Field centered on one cell. Peripheral blood smear.
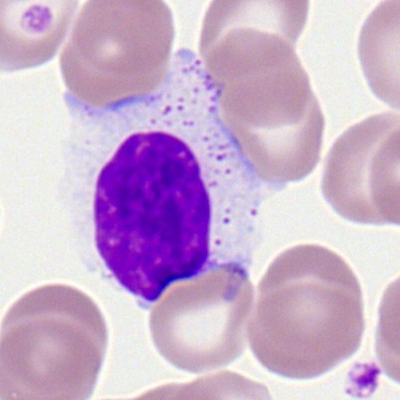

A lymphocyte.